May-Grünwald-Giemsa/Pappenheim stain; bone marrow aspirate smear — 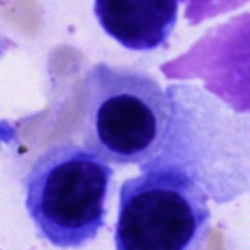

Showing a normoblast.